Bone marrow smear.
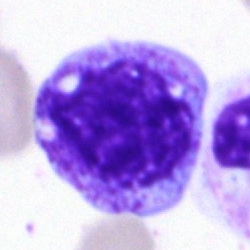
Classification — myelocyte.